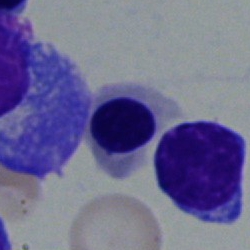Q: What cell is this?
A: It is a normoblast.